Bone marrow aspirate smear.
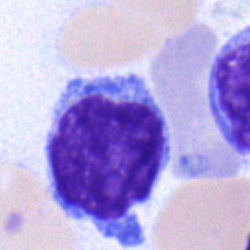
Morphology consistent with a lymphocyte.